Bone marrow smear
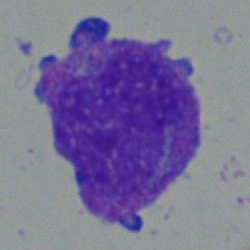

Specimen: bone marrow smear.
Cell: blast.